Bone marrow aspirate smear · cell of interest centered in the field · 40× oil immersion: 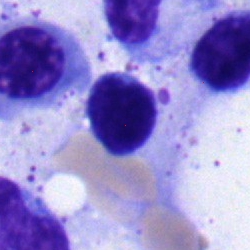
A lymphocyte.